May-Grünwald-Giemsa stain · bone marrow aspirate smear — 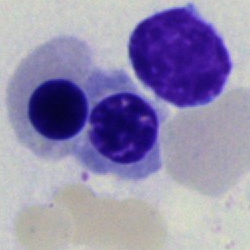

Normoblast.